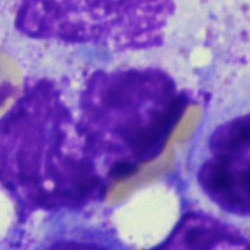
Classification = artefact.